Bone marrow smear. MGG-stained.
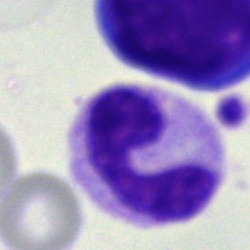Showing a polymorphonuclear neutrophil.